Romanowsky-type stain. Peripheral blood smear. Image size 400×400 — 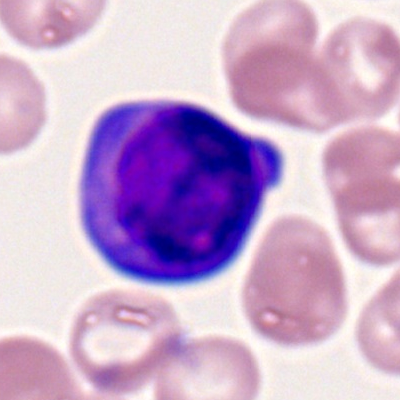
Morphological class — myeloid blast.